Peripheral blood film
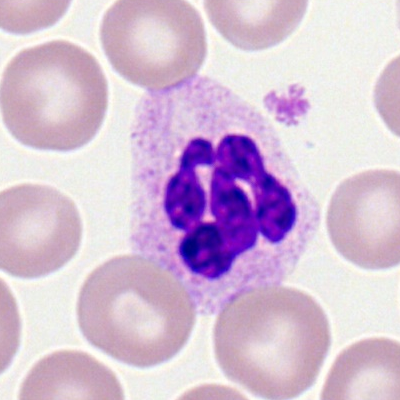 Morphological class — segmented neutrophil.